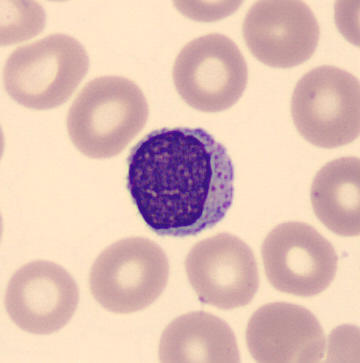Specimen: peripheral blood smear.
Cell type: lymphocyte.
Lineage: lymphoid.